Bone marrow smear:
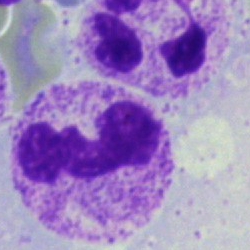 Q: What type of cell is this?
A: A neutrophil (segmented).